Bone marrow smear.
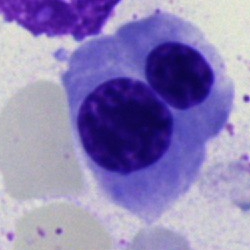

Cell at the center identified as an erythroblast.